May-Grünwald-Giemsa stain; bone marrow aspirate smear: 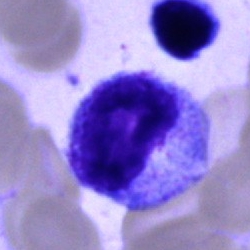
Cell at the center identified as a promyelocyte.